Bone marrow aspirate smear. Pappenheim-stained
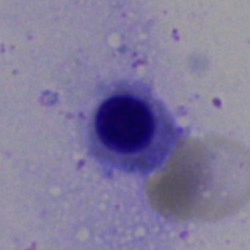 Q: What is shown here?
A: A nucleated red cell.